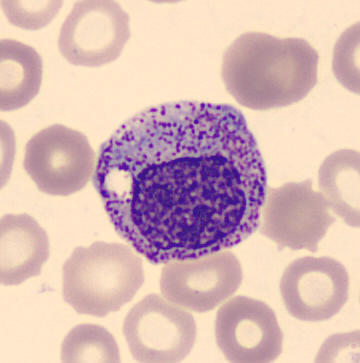 Classification — myelocyte. Peripheral blood film; 360 by 363 pixels; MGG stain.